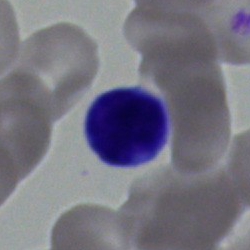
Morphology → lymphocyte.